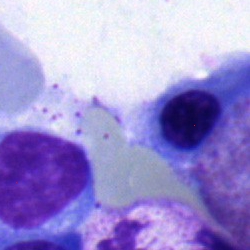Cell = normoblast.